May-Grünwald-Giemsa/Pappenheim stain; bone marrow smear; image size 250×250:
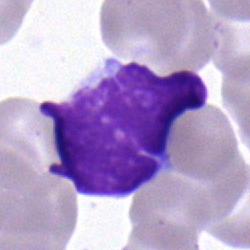

Classification: lymphocyte.